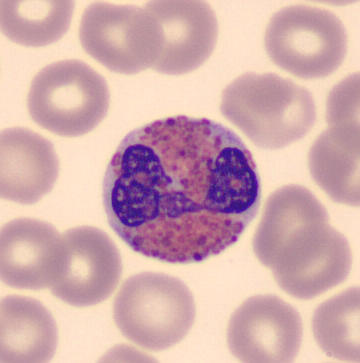 {"cell_type": "eosinophilic granulocyte"}

Peripheral blood smear.